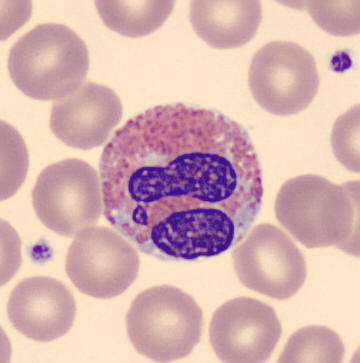Q: What is shown here?
A: An eosinophilic granulocyte. Preparation: Peripheral blood film.